Bone marrow aspirate smear: 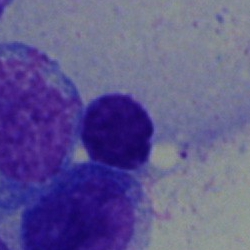The cell shown is a lymphocyte.